Bone marrow smear · cropped around one cell — 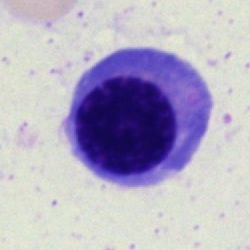 Cell at the center identified as a normoblast.